Pappenheim-stained. Image size 250×250. Bone marrow smear
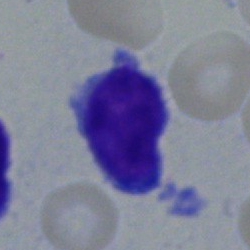The classification is lymphocyte.